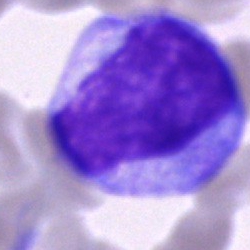
The classification is blast.